Bone marrow smear · brightfield, 40× oil-immersion objective
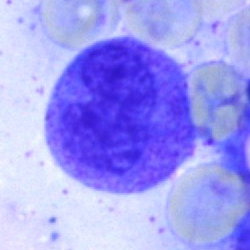The cell type is unidentifiable cell.